Bone marrow aspirate smear:
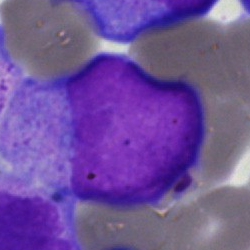
Classification: blast.